Peripheral blood film · field centered on one cell
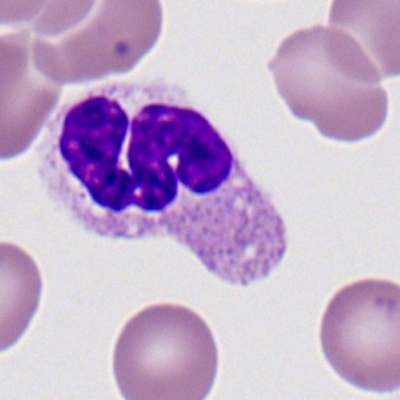 Classification: polymorphonuclear neutrophil.